Cell of interest centered in the field · bone marrow smear: 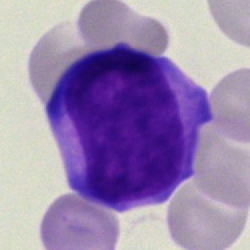
Q: Identify the cell.
A: This is a lymphocyte.